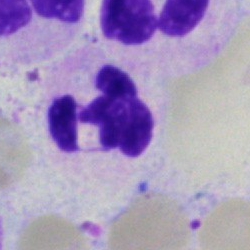{"cell_type": "polymorphonuclear neutrophil", "lineage": "myeloid"}